40× oil immersion. Bone marrow smear: 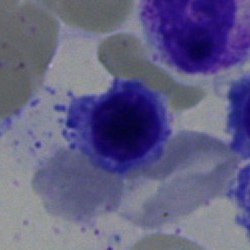Classification — nucleated red blood cell.